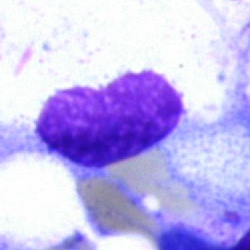
Classification: artifact.